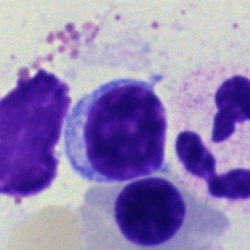

Lymphocyte.